40× objective, oil immersion; bone marrow aspirate smear.
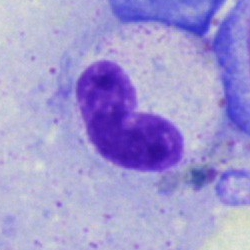
Morphology consistent with a band-form neutrophil.